Cell of interest centered in the field; bone marrow smear: 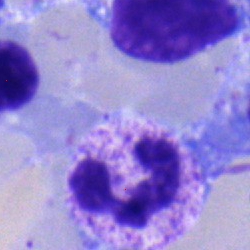
The classification is polymorphonuclear neutrophil.